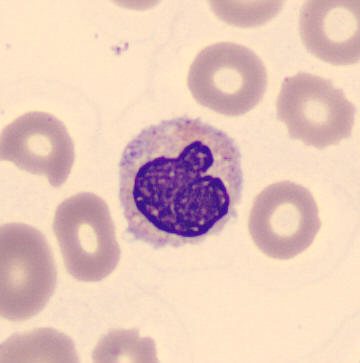

Cell type = band-form neutrophil.